Bone marrow smear:
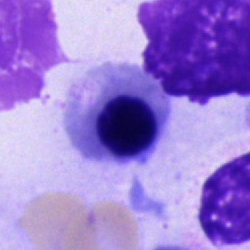

Cell at the center identified as a normoblast.